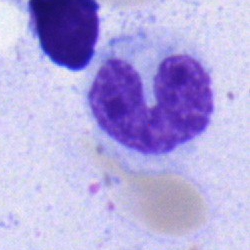 Cell at the center identified as a neutrophil (band).